Bone marrow aspirate smear.
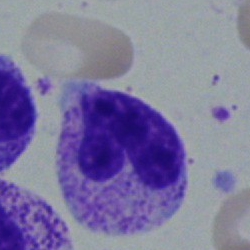
Impression → band-form neutrophil.